Bone marrow aspirate smear: 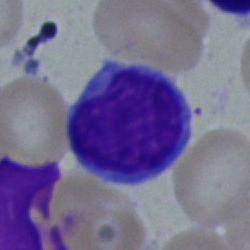
The cell shown is a lymphocyte.